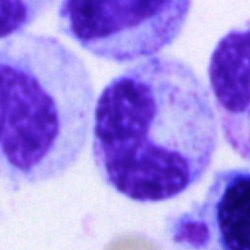Bone marrow smear showing a stab cell.